Brightfield microscopy, 40× oil immersion. Bone marrow smear
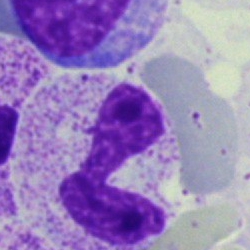

Band-form neutrophil.